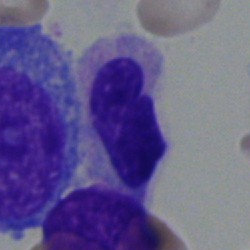Showing a neutrophil (segmented).